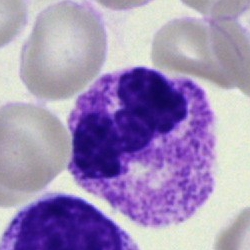{"cell_type": "polymorphonuclear neutrophil", "lineage": "myeloid"}